Bone marrow smear · May-Grünwald-Giemsa/Pappenheim stain: 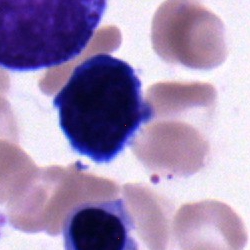
Morphology consistent with a lymphocyte.